Brightfield, 40× oil-immersion objective · bone marrow aspirate smear · Pappenheim-stained — 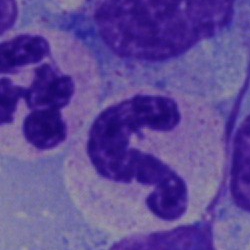

Cell type — neutrophil (segmented).